Bone marrow smear.
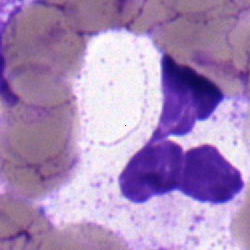
The cell type is segmented neutrophil.